Bone marrow aspirate smear. 250×250 px — 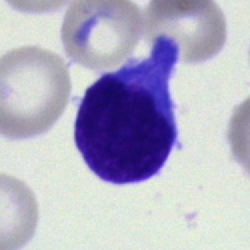
Showing a blast.